250 by 250 pixels · bone marrow smear · brightfield, 40× oil-immersion objective — 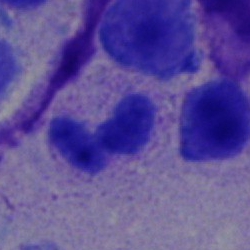Q: Identify the cell.
A: It is a polymorphonuclear neutrophil.